Bone marrow smear — 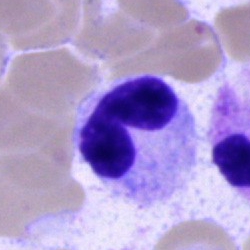

Band neutrophil.